May-Grünwald-Giemsa/Pappenheim stain · bone marrow smear · 250 by 250 pixels.
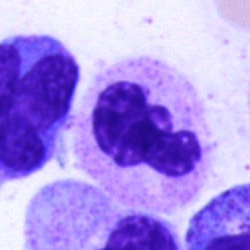

Specimen: bone marrow smear.
Classification: segmented neutrophil.